Bone marrow smear:
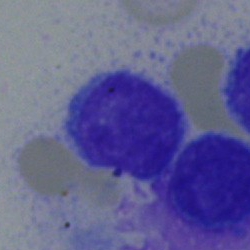 Specimen: bone marrow smear.
Cell type: lymphocyte.
Lineage: lymphoid.